Bone marrow aspirate smear · 40× objective, oil immersion · image size 250×250:
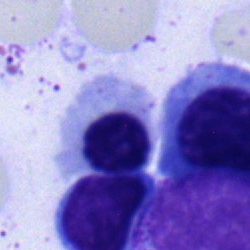 The cell type is erythroblast.